Bone marrow smear: 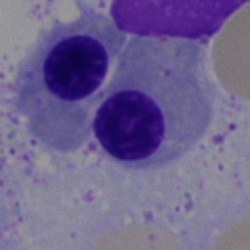Morphology consistent with a nucleated red blood cell.